Bone marrow smear.
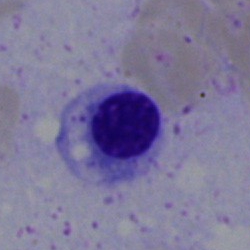 Showing an erythroblast.